Field centered on one cell. Bone marrow smear: 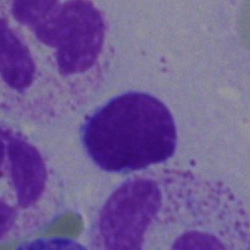Specimen: bone marrow smear.
Classification: lymphocyte.
Lineage: lymphoid.